Bone marrow smear:
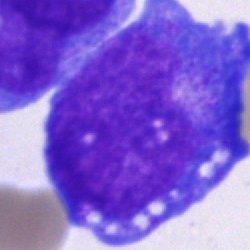
Blast.